Cell of interest centered in the field; bone marrow smear: 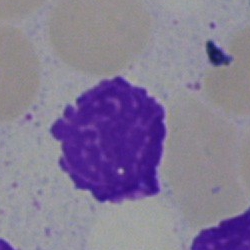
Morphology — artefact.